Bone marrow aspirate smear · 250×250 px — 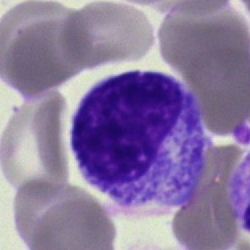

Specimen: bone marrow smear.
Classification: myelocyte.
Lineage: myeloid.